Bone marrow smear. Image size 250×250.
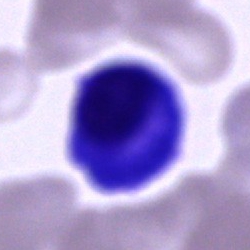 Cell type — plasma cell.